40× objective, oil immersion; bone marrow smear — 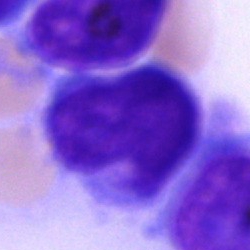
{"cell_type": "artifact"}